Bone marrow aspirate smear. Cropped around one cell:
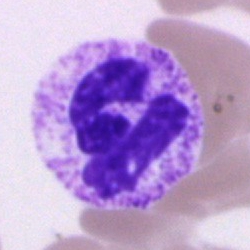 Morphology → neutrophil (segmented).